MGG-stained. Bone marrow smear.
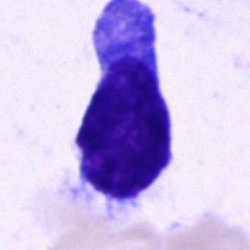

{"cell_type": "blast cell"}